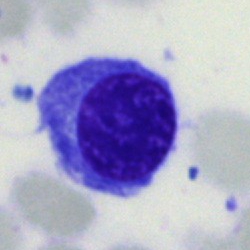
This is a nucleated red cell.